Peripheral blood film · single-cell crop:
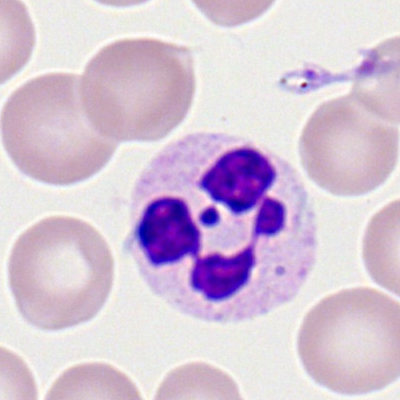
{"cell_type": "neutrophil (segmented)", "lineage": "myeloid"}